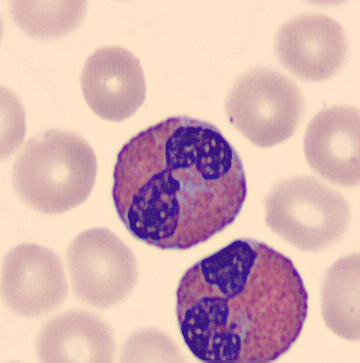

Specimen: peripheral blood smear.
Cell type: eosinophil.
Lineage: myeloid.